Brightfield microscopy, 40× oil immersion · Pappenheim-stained · bone marrow aspirate smear.
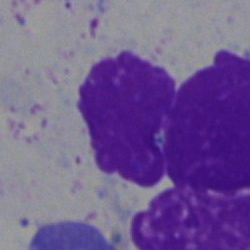Cell type = artefact.